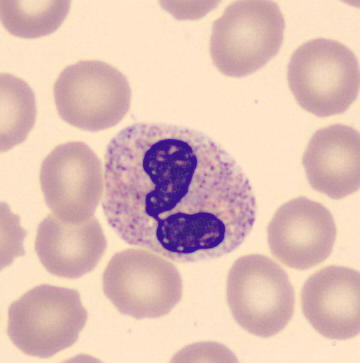
Preparation: Peripheral blood film. CellaVision DM96 digital cell image.

{"cell_type": "segmented neutrophil"}